Peripheral blood smear — 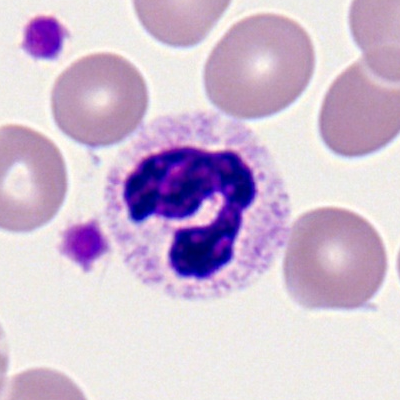
Specimen: peripheral blood smear.
Morphological class: polymorphonuclear neutrophil.
Lineage: myeloid.